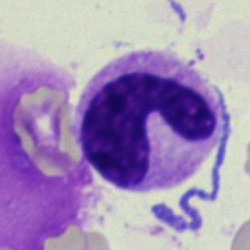Impression → band-form neutrophil.